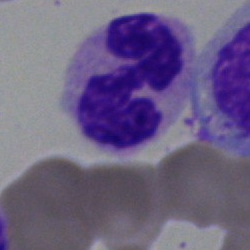{"cell_type": "neutrophil (segmented)"}